Bone marrow aspirate smear: 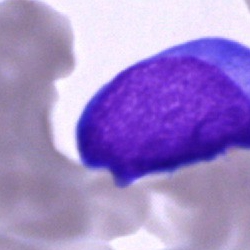 Cell type = blast cell.